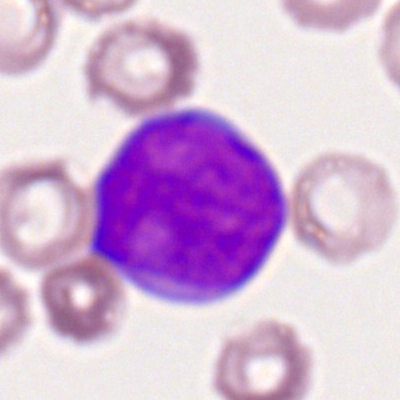

The morphological class is myeloblast.